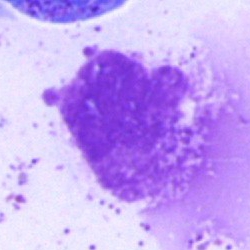Single-cell crop from a bone marrow smear: artefact.